Bone marrow smear; cell of interest centered in the field: 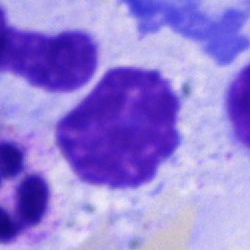 Specimen: bone marrow smear.
Classification: artefact.